Bone marrow aspirate smear — 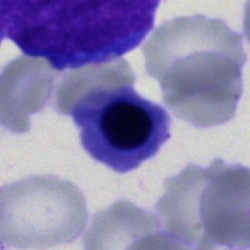 Morphological class = normoblast.